Bone marrow aspirate smear: 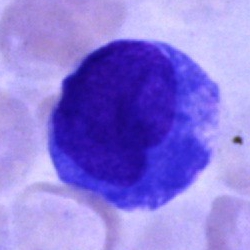

Cell at the center identified as a blast.